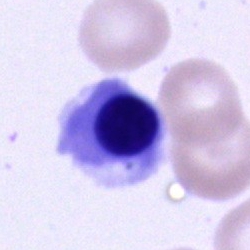 Erythroblast.